250×250 px. Bone marrow aspirate smear. Pappenheim-stained
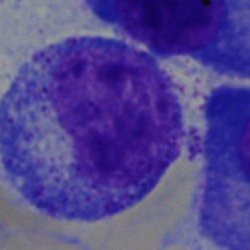A myelocyte.